Bone marrow smear:
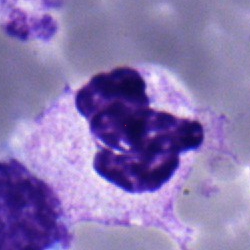
Specimen: bone marrow smear.
Classification: neutrophil (segmented).